Bone marrow aspirate smear — 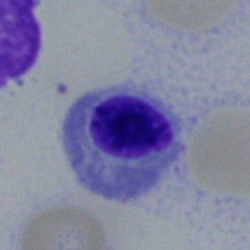
An erythroblast.